250×250; bone marrow smear; single-cell crop — 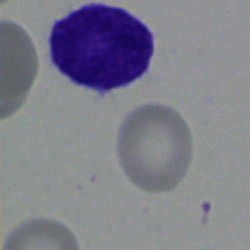

Specimen: bone marrow aspirate smear.
Morphological class: lymphocyte.
Lineage: lymphoid.